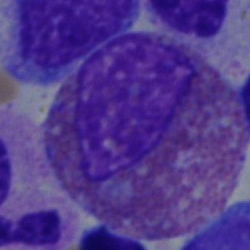

Morphology — eosinophilic granulocyte.